Brightfield, 40× oil-immersion objective. Cell of interest centered in the field. Bone marrow smear — 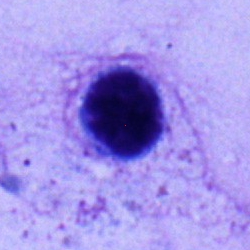

{"cell_type": "lymphocyte"}